Bone marrow aspirate smear · May-Grünwald-Giemsa/Pappenheim stain.
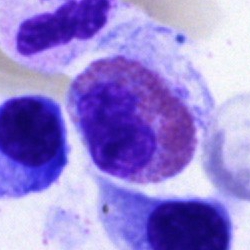 Morphology consistent with an eosinophil.